250×250 px · bone marrow aspirate smear.
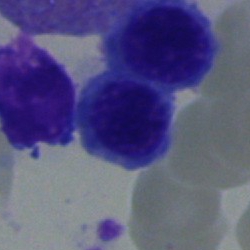 Q: What is shown here?
A: This is an erythroblast.